Field centered on one cell. Bone marrow aspirate smear. 250×250: 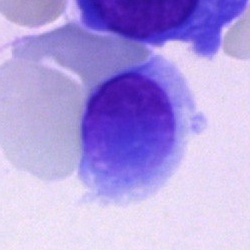
Q: What is shown here?
A: It is an artifact.